Bone marrow aspirate smear
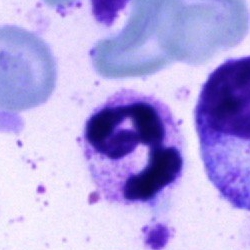
This is a segmented neutrophil.